Bone marrow aspirate smear.
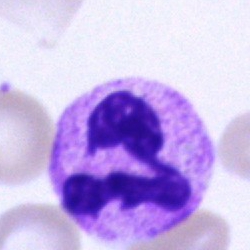

Segmented neutrophil.